Image size 250×250. Bone marrow smear. Single-cell crop — 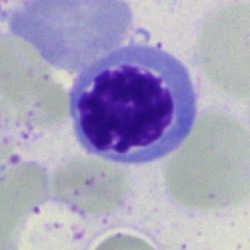 Q: Which cell type is shown here?
A: Nucleated red blood cell.